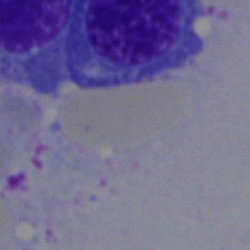 {"cell_type": "artefact"}